Bone marrow aspirate smear; field centered on one cell:
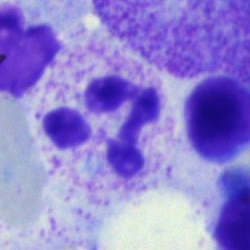

Morphological class — segmented neutrophil.